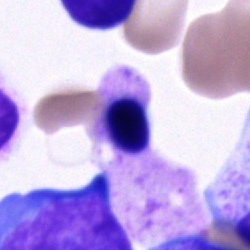

Specimen: bone marrow aspirate smear.
Cell type: unidentifiable cell.